Bone marrow smear:
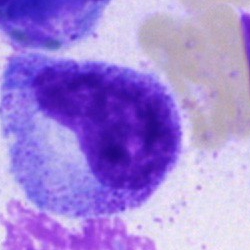

Classification — promyelocyte.